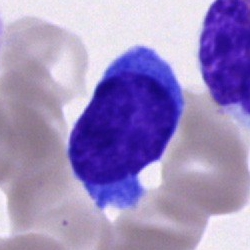 Morphological class — lymphocyte.